Bone marrow aspirate smear · Pappenheim-stained
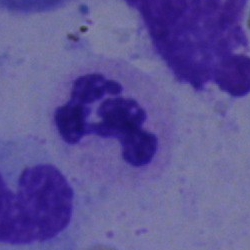 Morphology consistent with a polymorphonuclear neutrophil.